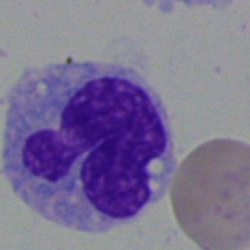 A monocyte on a bone marrow smear.